Peripheral blood film; cropped around one cell — 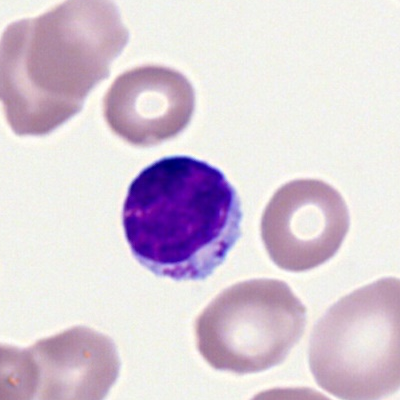Cell: typical lymphocyte.